Single-cell crop; bone marrow aspirate smear: 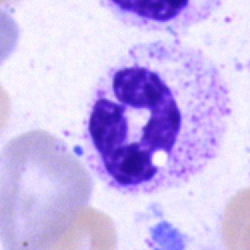
Specimen: bone marrow aspirate smear.
Classification: neutrophil (segmented).
Lineage: myeloid.